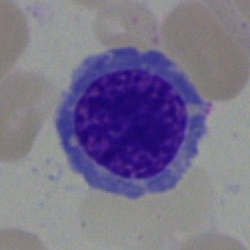

Single-cell crop from a bone marrow smear: nucleated red cell.